Bone marrow aspirate smear: 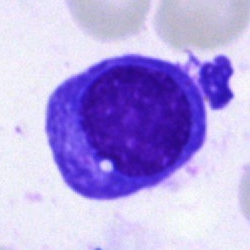

Q: What is the morphological classification of this cell?
A: It is a plasma cell.